Bone marrow smear
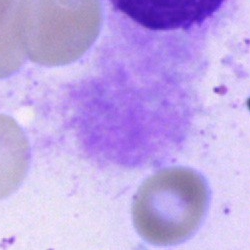
Cell at the center identified as an artefact.